Bone marrow aspirate smear:
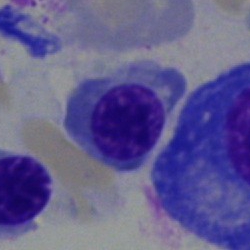Morphology — erythroblast.